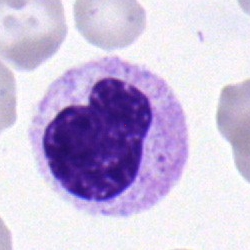

Cell at the center identified as a segmented neutrophil.